Brightfield, 40× oil-immersion objective; bone marrow smear — 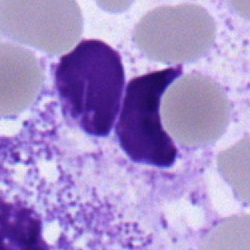The cell shown is a segmented neutrophil.